Peripheral blood film — 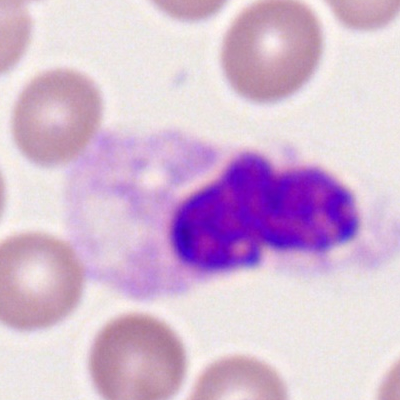
{"cell_type": "neutrophil (segmented)", "lineage": "myeloid"}